Bone marrow aspirate smear — 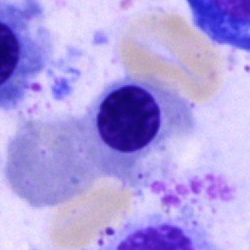

Classification = erythroblast.